Pappenheim-stained · bone marrow smear:
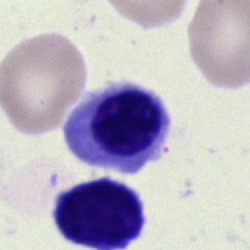

This is a nucleated red cell.